May-Grünwald-Giemsa/Pappenheim stain; cell of interest centered in the field; bone marrow aspirate smear
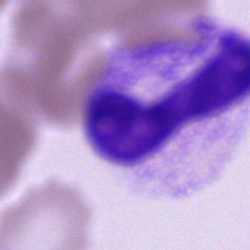

Showing a stab cell.